40× objective, oil immersion · bone marrow smear:
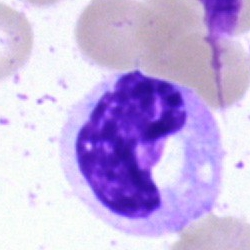Morphology → stab cell.